Bone marrow aspirate smear. Single-cell crop:
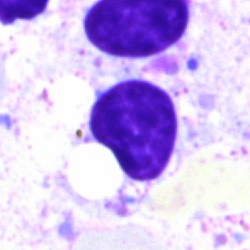
Specimen: bone marrow smear.
Cell: artefact.